Romanowsky stain · peripheral blood smear: 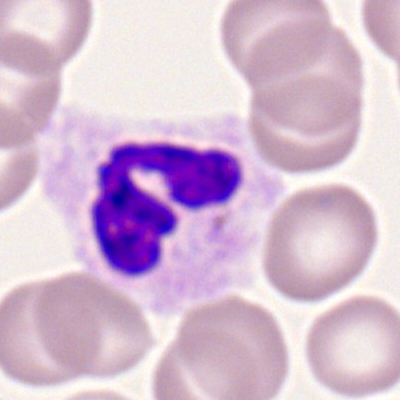
Impression — polymorphonuclear neutrophil.